Bone marrow aspirate smear · 40× oil immersion · May-Grünwald-Giemsa/Pappenheim stain: 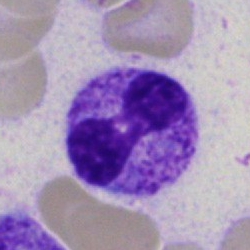
Q: What is the morphological classification of this cell?
A: It is a segmented neutrophil.